Bone marrow aspirate smear · image size 250×250 · Pappenheim-stained
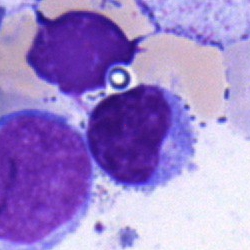
Showing a lymphocyte.